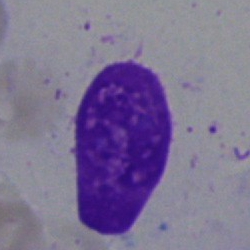

The classification is artifact.